Bone marrow smear: 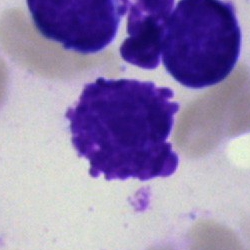
Morphology → artifact.